Bone marrow aspirate smear — 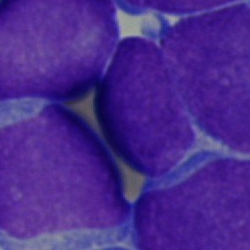Morphological class: blast.